Peripheral blood film. 100× oil immersion, 14.14 px/µm. Romanowsky-type stain: 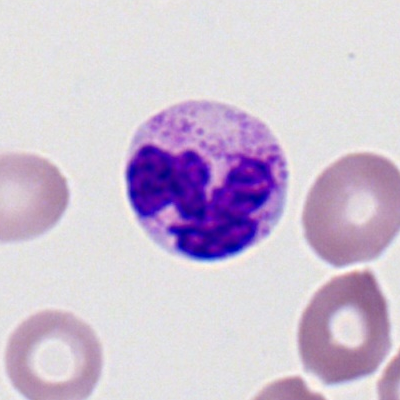
Impression — neutrophil (segmented).